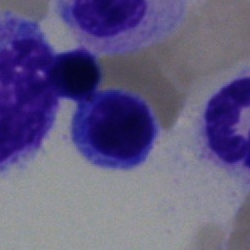
Nucleated red cell.